Bone marrow aspirate smear; Pappenheim-stained
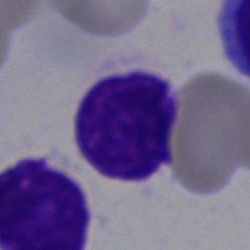
{"cell_type": "lymphocyte", "lineage": "lymphoid"}